40× objective, oil immersion. Bone marrow smear
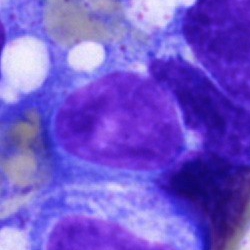

Specimen: bone marrow smear.
Morphological class: blast.